Bone marrow smear.
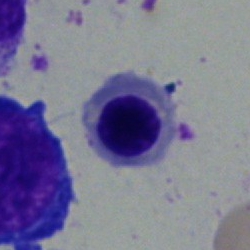Cell — nucleated red blood cell.